Bone marrow aspirate smear.
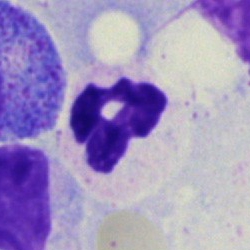 Specimen: bone marrow aspirate smear.
Cell: neutrophil (segmented).
Lineage: myeloid.